Bone marrow smear:
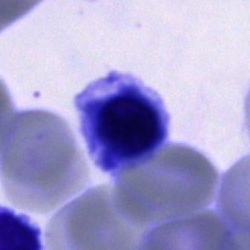Cell — erythroblast.